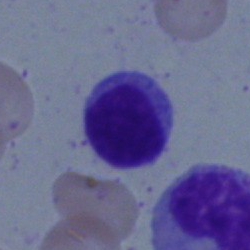
Cell type — lymphocyte.